Bone marrow aspirate smear; May-Grünwald-Giemsa stain.
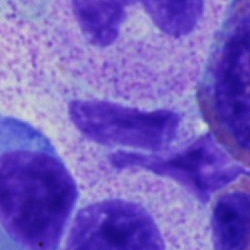

{"cell_type": "unidentifiable cell"}